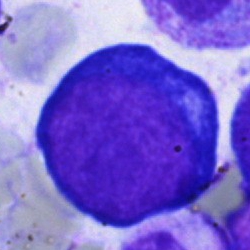 {"cell_type": "pronormoblast", "lineage": "erythroid"}